Bone marrow smear · 250×250 px — 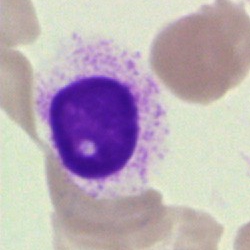 Q: Which cell type is shown here?
A: An unidentifiable cell.